May-Grünwald-Giemsa/Pappenheim stain · bone marrow aspirate smear · single-cell crop:
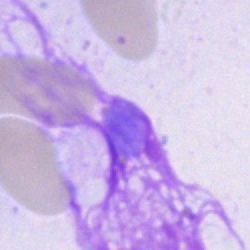

The cell type is artefact.